250×250. Bone marrow aspirate smear: 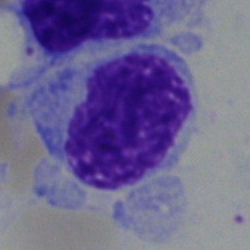Showing a hairy cell.